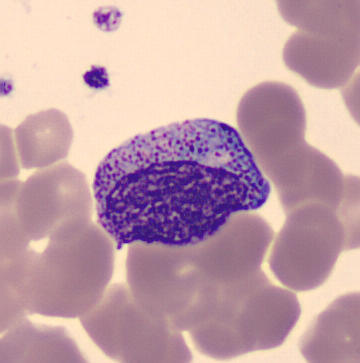

Morphology — myelocyte.

Acquisition: Peripheral blood film.